Peripheral blood film.
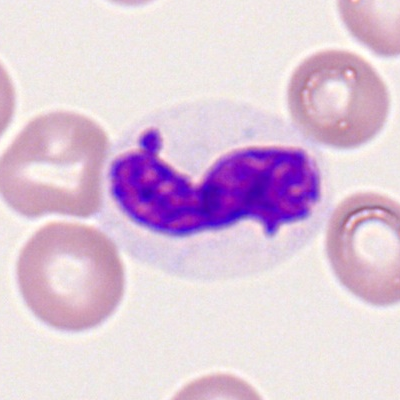 Q: What type of cell is this?
A: A polymorphonuclear neutrophil.